Bone marrow aspirate smear: 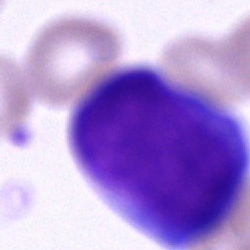Morphology consistent with a blast cell.